Bone marrow smear: 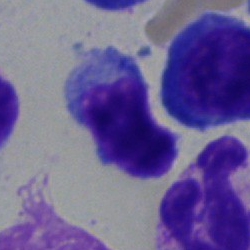 Cell type = lymphocyte.